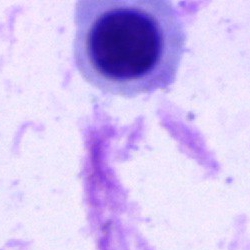Cell at the center identified as an erythroblast.